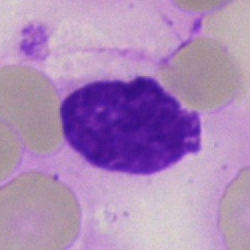
Cell type — artifact.